Bone marrow aspirate smear.
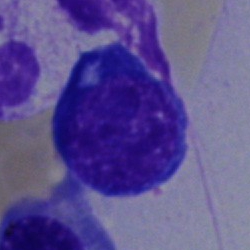

Specimen: bone marrow smear.
Morphological class: nucleated red cell.
Lineage: erythroid.